Peripheral blood film.
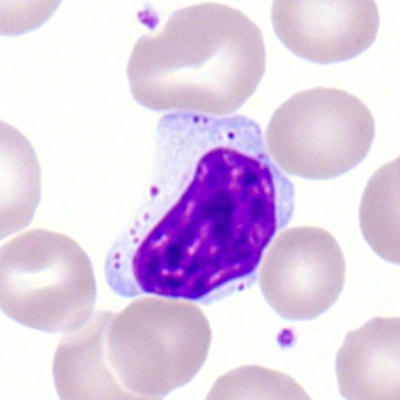 Q: What cell is this?
A: This is a lymphocyte.